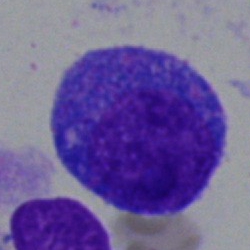
Single-cell crop from a bone marrow smear: progranulocyte.